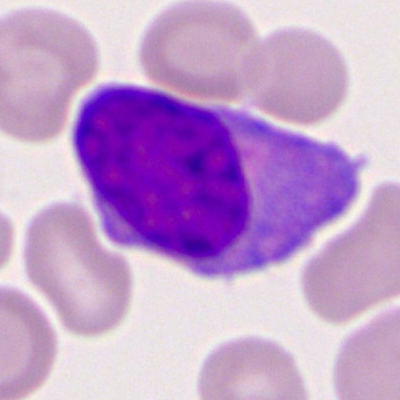 {"cell_type": "myeloid blast", "lineage": "myeloid"}